Bone marrow smear — 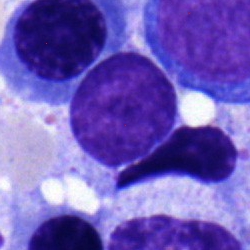

Q: What cell is this?
A: A lymphocyte.